Peripheral blood smear · single-cell crop
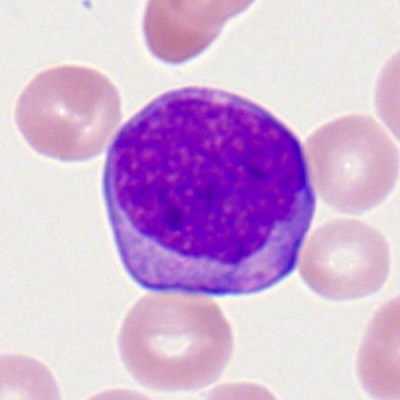Myeloid blast.